Single-cell crop. Bone marrow smear. 250×250 px:
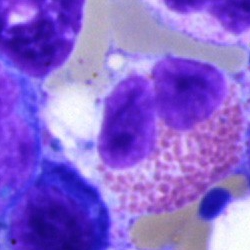 Eosinophilic granulocyte.